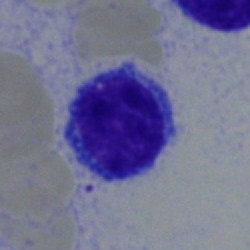

A lymphocyte.